Bone marrow smear; May-Grünwald-Giemsa stain: 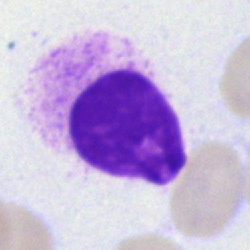 Morphology consistent with an artefact.